250×250; brightfield, 40× oil-immersion objective; bone marrow smear:
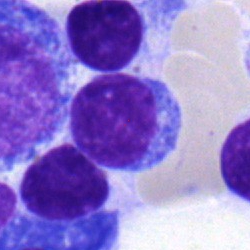
Classification — plasmacyte.